Bone marrow smear. Cell of interest centered in the field:
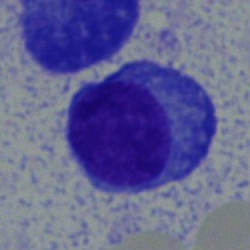

Q: What is shown here?
A: A plasmacyte.